MGG-stained; bone marrow smear; 250 by 250 pixels — 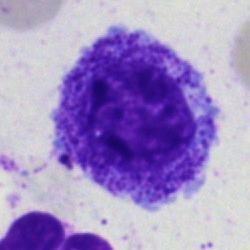

Cell at the center identified as a myelocyte.